Bone marrow aspirate smear; 40× objective, oil immersion
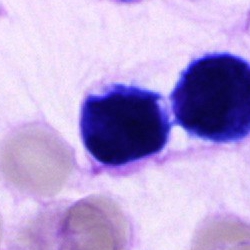

This is an unidentifiable cell.